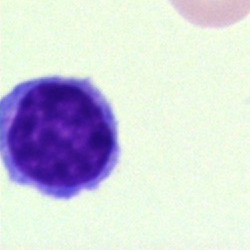 Morphology → lymphocyte.